Bone marrow aspirate smear: 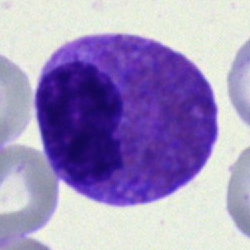 Eosinophil.